Bone marrow aspirate smear.
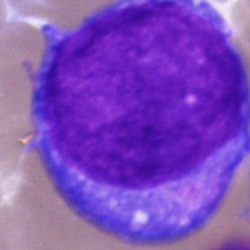 {"cell_type": "blast cell"}